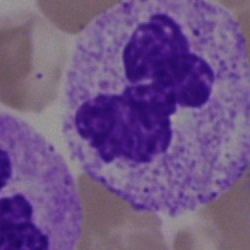 Polymorphonuclear neutrophil.